Bone marrow aspirate smear — 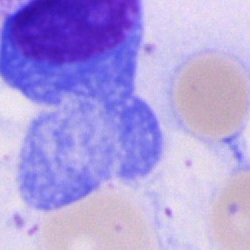

Classification: plasma cell.